Bone marrow aspirate smear · May-Grünwald-Giemsa stain — 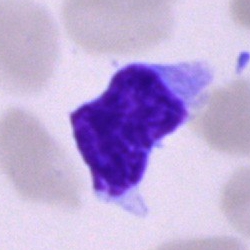

Morphology → lymphocyte.